Bone marrow smear:
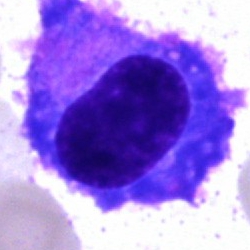 The cell shown is a plasmacyte.